Cropped around one cell. Bone marrow aspirate smear:
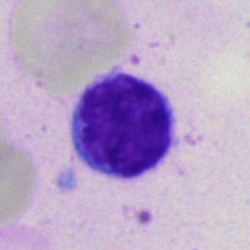 A lymphocyte.